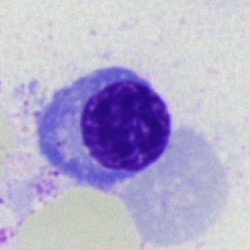
A nucleated red blood cell.